Bone marrow smear: 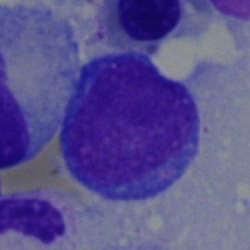

Impression — blast cell.